Bone marrow aspirate smear · brightfield, 40× oil-immersion objective:
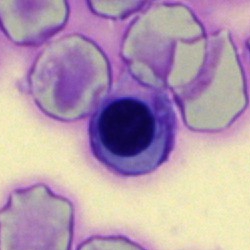{"cell_type": "normoblast"}